Bone marrow aspirate smear — 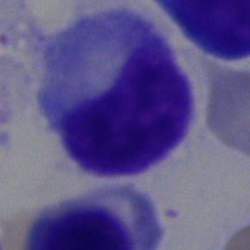This is a metamyelocyte.